Pappenheim-stained. Bone marrow aspirate smear. 250 by 250 pixels.
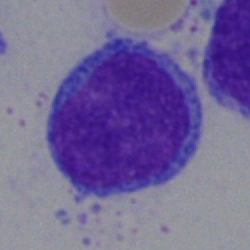
Q: What cell is this?
A: A promyelocyte.